Image size 250×250. Bone marrow aspirate smear: 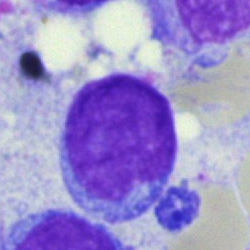
This is a blast.